Bone marrow smear; May-Grünwald-Giemsa/Pappenheim stain; image size 250×250 — 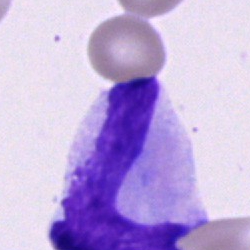

Classification: band neutrophil.